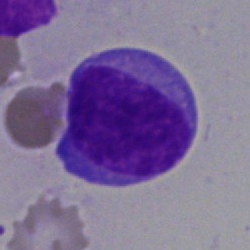Classification — blast.